Bone marrow smear · field centered on one cell — 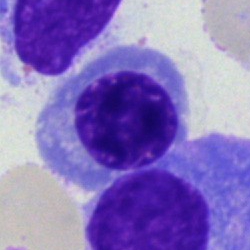This is an erythroblast.